Bone marrow aspirate smear: 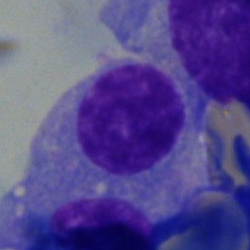Q: What is the morphological classification of this cell?
A: A plasmacyte.